Bone marrow smear
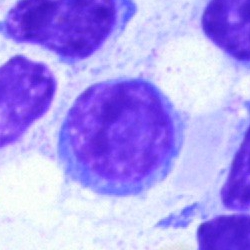
Q: What cell is this?
A: It is a lymphocyte.